Single-cell crop · bone marrow aspirate smear:
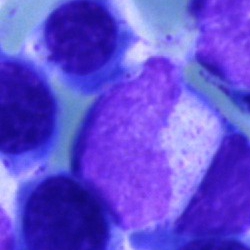

Q: Which cell type is shown here?
A: Metamyelocyte.